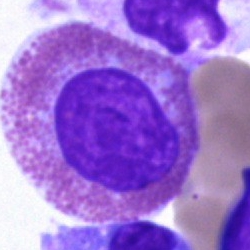
Specimen: bone marrow aspirate smear.
Cell: eosinophilic granulocyte.
Lineage: myeloid.